Bone marrow smear · May-Grünwald-Giemsa stain · 250 by 250 pixels.
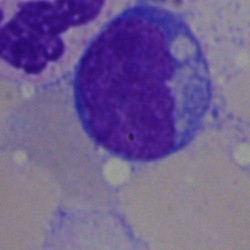Impression → lymphocyte.